Bone marrow aspirate smear. 40× objective, oil immersion.
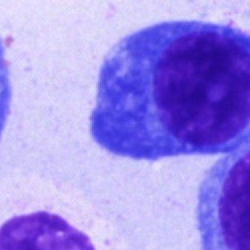 Plasmacyte.